Peripheral blood smear · cropped around one cell: 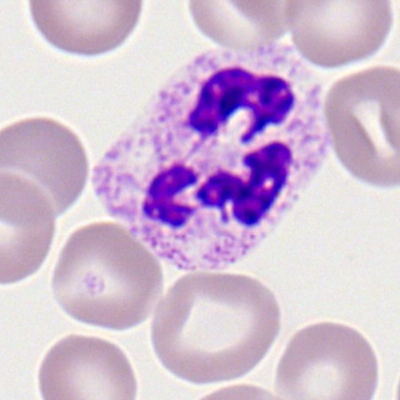
Cell type: neutrophil (segmented).